Bone marrow aspirate smear:
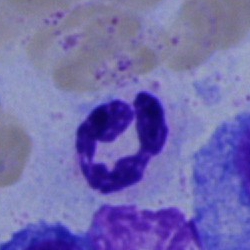Morphological class: neutrophil (segmented).